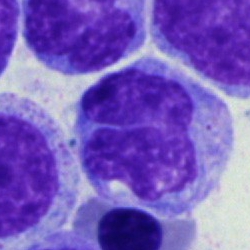

A monocyte.